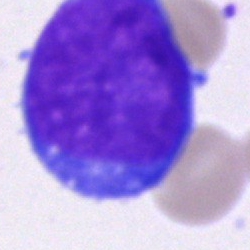
This is a blast.